Cropped around one cell · bone marrow smear.
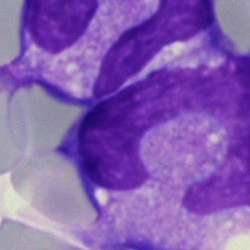

Morphology consistent with a monocyte.